40× oil immersion. Pappenheim-stained. Bone marrow aspirate smear
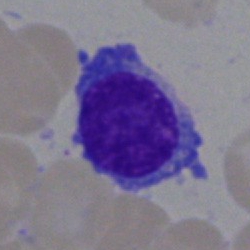Morphology → plasma cell.